Bone marrow aspirate smear
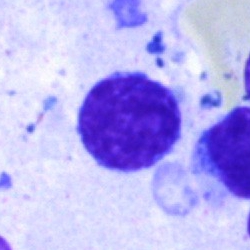 Cell at the center identified as a lymphocyte.